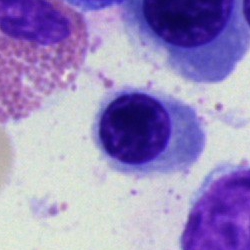 Q: What is shown here?
A: Nucleated red blood cell.